Bone marrow aspirate smear:
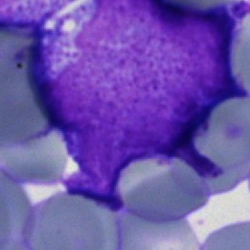
This is a blast.